Bone marrow smear; 40× objective, oil immersion:
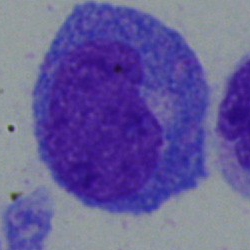
The cell shown is a promyelocyte.